40× oil immersion. Bone marrow smear. 250×250
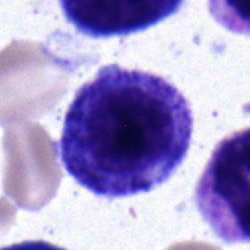

Morphology → myelocyte.